Brightfield microscopy, 40× oil immersion. Bone marrow aspirate smear. May-Grünwald-Giemsa/Pappenheim stain.
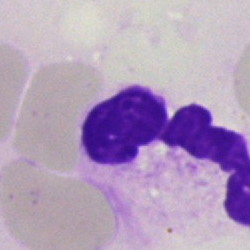
Morphological class = artefact.